Bone marrow aspirate smear.
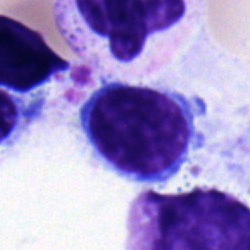 Impression → lymphocyte.